Bone marrow aspirate smear.
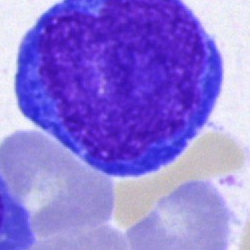

Morphology consistent with a monocyte.